360 by 363 pixels · peripheral blood smear · cropped around one cell.
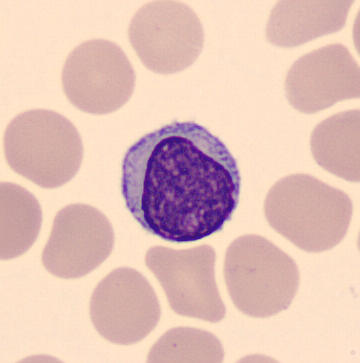 Specimen: peripheral blood film.
Cell type: lymphocyte.
Lineage: lymphoid.